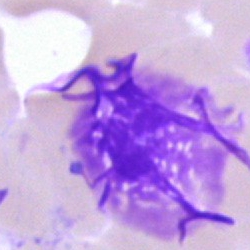
This is an artifact.